Bone marrow aspirate smear:
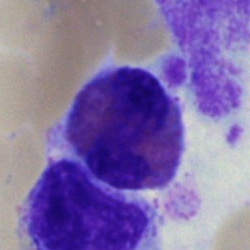
The cell type is eosinophilic granulocyte.